Bone marrow smear · brightfield microscopy, 40× oil immersion:
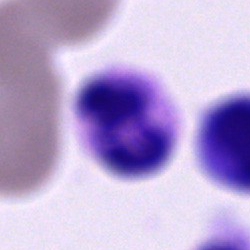Q: Which cell type is shown here?
A: It is a segmented neutrophil.